Bone marrow aspirate smear: 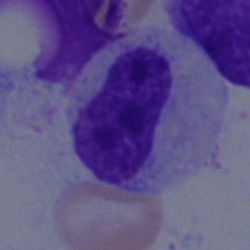
A stab cell.